Bone marrow smear.
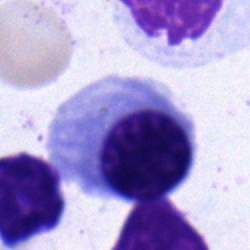 Morphology consistent with a nucleated red cell.